Bone marrow aspirate smear. May-Grünwald-Giemsa/Pappenheim stain — 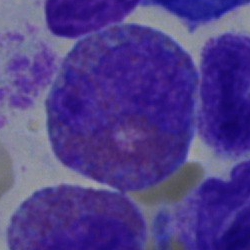 Showing an eosinophil.